Peripheral blood film; 100× objective, oil immersion
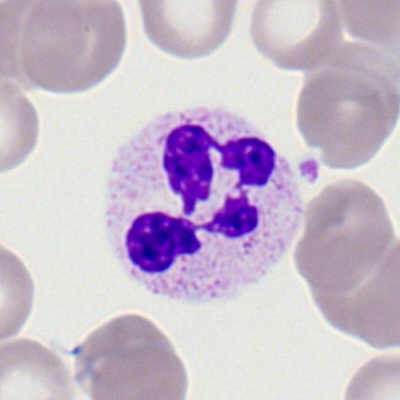Polymorphonuclear neutrophil.